Cropped around one cell · bone marrow aspirate smear — 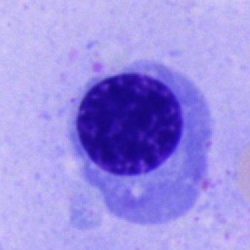 Morphological class: nucleated red cell.